Bone marrow smear
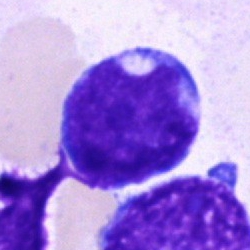

Q: What is shown here?
A: It is a blast cell.